Image size 250×250. Cropped around one cell. Bone marrow smear — 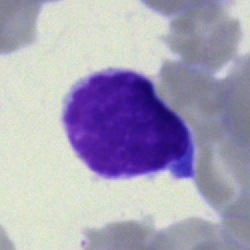 A lymphocyte.